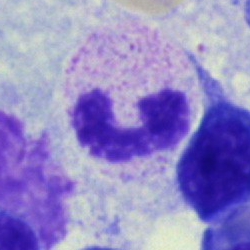
The cell is polymorphonuclear neutrophil.